250×250 px · bone marrow aspirate smear: 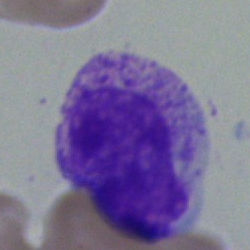 This is a myelocyte.